Bone marrow smear; cell of interest centered in the field:
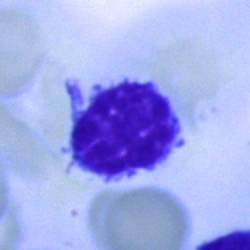Lymphocyte.